250 by 250 pixels · bone marrow smear — 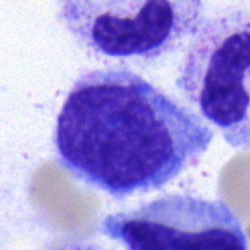

Myelocyte.